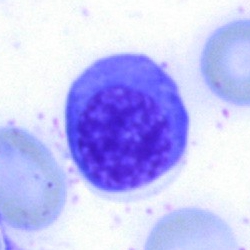

Specimen: bone marrow smear.
Classification: normoblast.